Bone marrow aspirate smear: 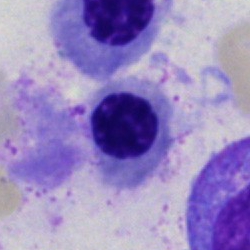
Classification: nucleated red blood cell.